Bone marrow smear.
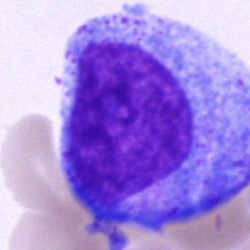

Morphology — progranulocyte.